Bone marrow aspirate smear.
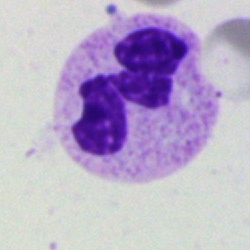Cell — polymorphonuclear neutrophil.